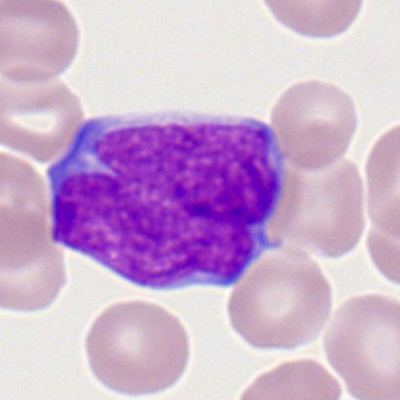

Q: Which cell type is shown here?
A: Myeloid blast.